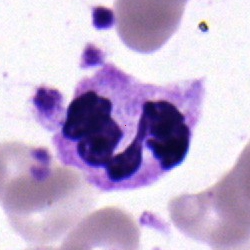

Cell type: neutrophil (segmented).